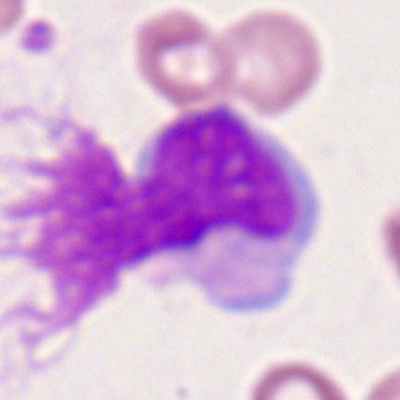

Q: What type of cell is this?
A: A monocyte.